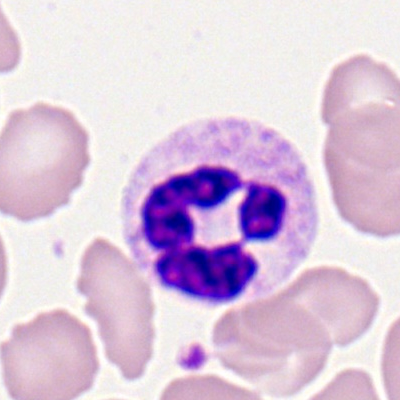
Cell type — polymorphonuclear neutrophil.